Bone marrow smear:
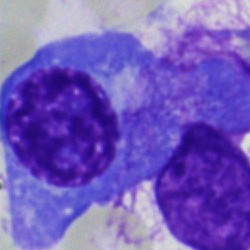
Specimen: bone marrow aspirate smear.
Cell type: plasmacyte.
Lineage: lymphoid.